Bone marrow aspirate smear; 250 by 250 pixels:
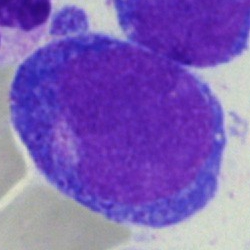

Cell = pronormoblast.